Peripheral blood smear
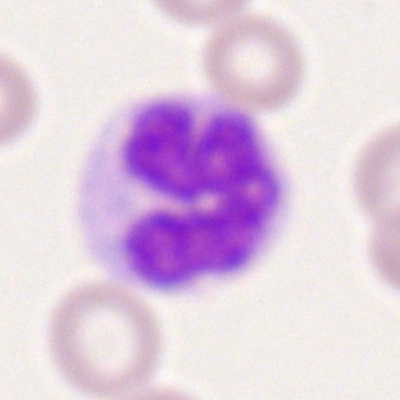This is a monocyte.